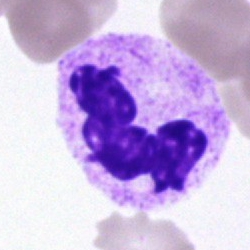Morphology → polymorphonuclear neutrophil.